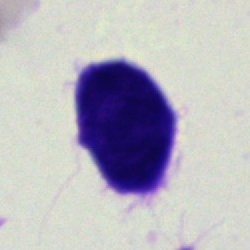

An artefact on a bone marrow smear.